Bone marrow aspirate smear · brightfield microscopy, 40× oil immersion
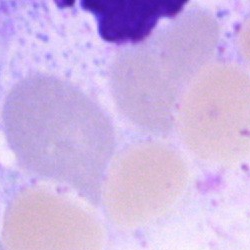

The classification is artifact.